Peripheral blood film
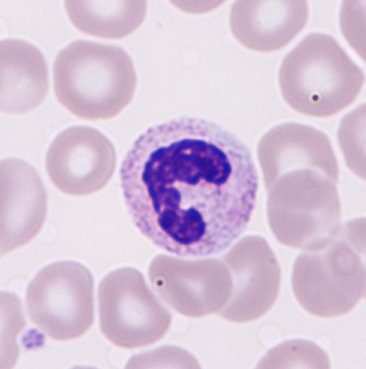 Cell = neutrophil.